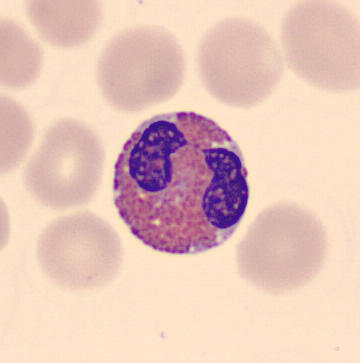

Q: What is shown here?
A: Eosinophilic granulocyte.
Preparation: Peripheral blood smear.